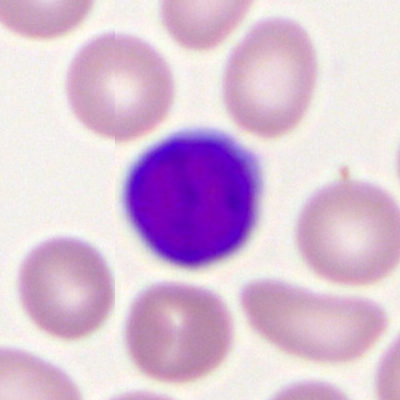

Cell = typical lymphocyte.